Bone marrow smear.
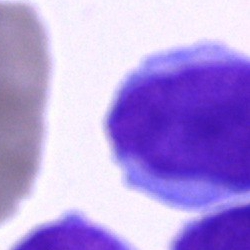
{"cell_type": "blast"}